Bone marrow smear · 250×250 px — 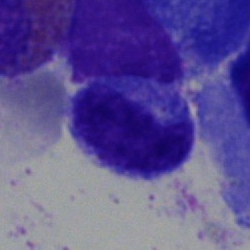Impression → lymphocyte.